Peripheral blood smear
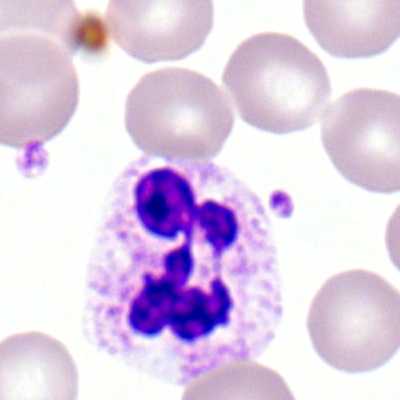 Q: Identify the cell.
A: This is a segmented neutrophil.